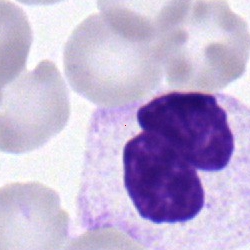 Morphology consistent with a segmented neutrophil.